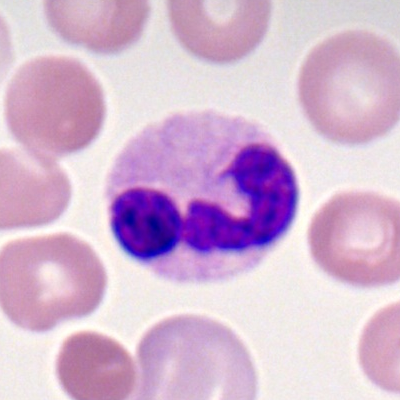 The classification is neutrophil (segmented).